Bone marrow aspirate smear. Brightfield microscopy, 40× oil immersion. 250 by 250 pixels — 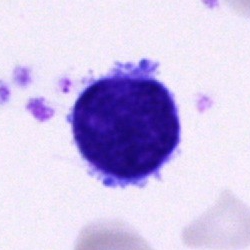

Q: What is shown here?
A: It is a lymphocyte.